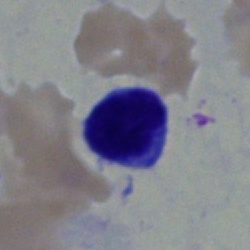
Specimen: bone marrow aspirate smear.
Cell type: lymphocyte.